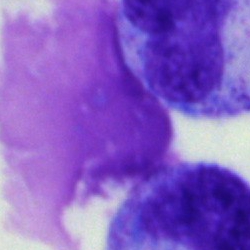Cell: artefact.